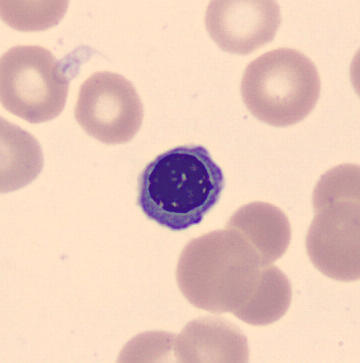

Peripheral blood film, cell at the center — nucleated red blood cell.